Bone marrow smear: 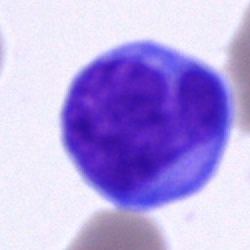

This is a blast cell.